Image size 360×363. Peripheral blood smear — 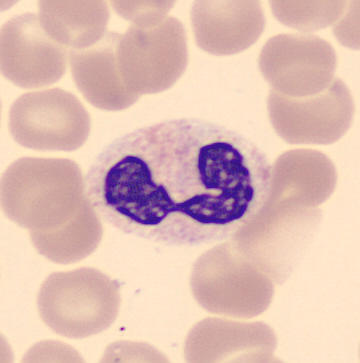 {"cell_type": "polymorphonuclear neutrophil"}